Bone marrow smear: 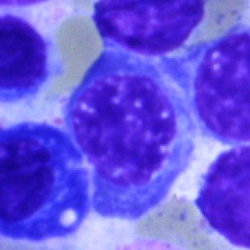 Showing a normoblast.